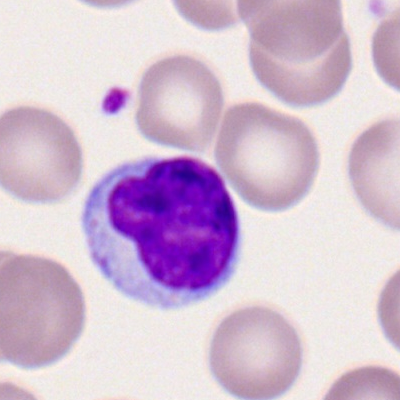

A lymphocyte on a peripheral blood smear.